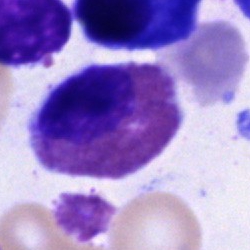
An eosinophilic granulocyte on a bone marrow smear.